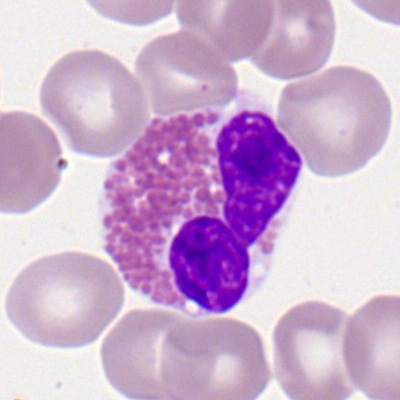 Morphology → eosinophil.